Bone marrow aspirate smear · MGG-stained — 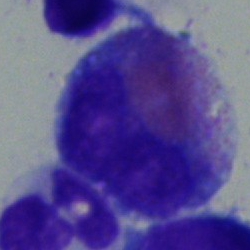

Morphological class — eosinophil.